Bone marrow smear · 250×250.
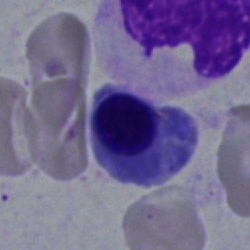
A nucleated red blood cell.